Bone marrow smear.
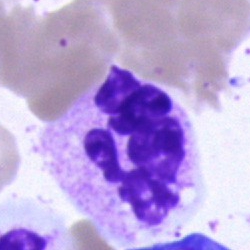 Q: What is shown here?
A: This is a polymorphonuclear neutrophil.